Cell of interest centered in the field; image size 250×250; bone marrow aspirate smear:
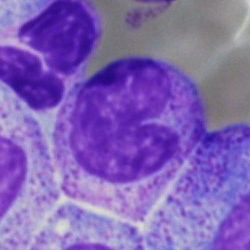

Specimen: bone marrow smear.
Cell: band neutrophil.